Brightfield, 40× oil-immersion objective. Pappenheim-stained. Bone marrow smear — 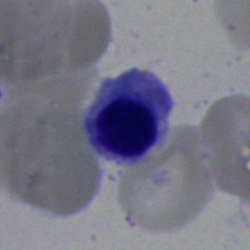

Specimen: bone marrow smear.
Cell type: nucleated red blood cell.
Lineage: erythroid.